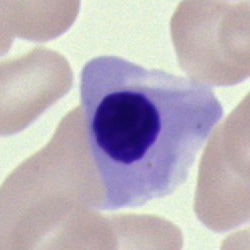 Morphological class: erythroblast.